Bone marrow aspirate smear.
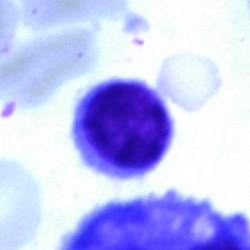Cell at the center identified as a lymphocyte.